Peripheral blood smear — 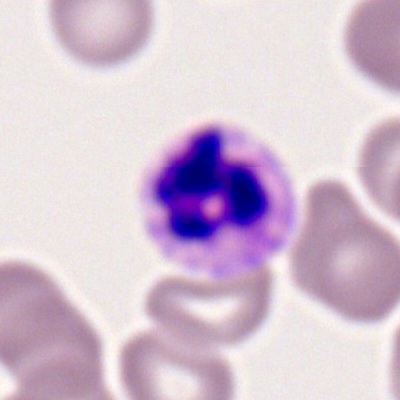

Morphological class: polymorphonuclear neutrophil.